Pappenheim-stained. Bone marrow aspirate smear — 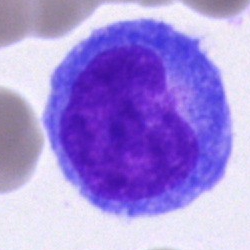
Morphology consistent with a blast.